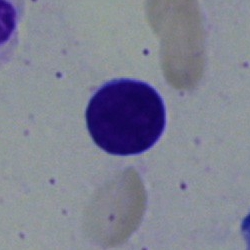 Q: What is shown here?
A: It is a lymphocyte.